Bone marrow aspirate smear — 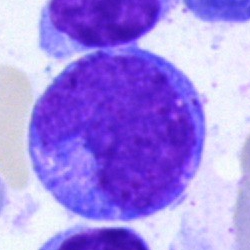 Morphology — monocyte.